Peripheral blood smear; Romanowsky-stained; 100× objective, oil immersion — 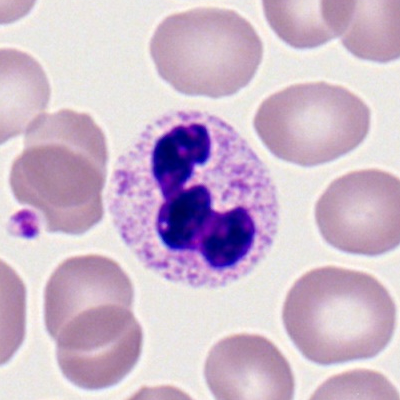

Morphology — neutrophil (segmented).